Bone marrow smear. Brightfield microscopy, 40× oil immersion
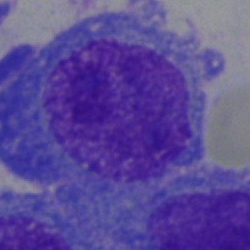

Impression — plasma cell.